Brightfield microscopy, 40× oil immersion. Bone marrow aspirate smear. May-Grünwald-Giemsa/Pappenheim stain:
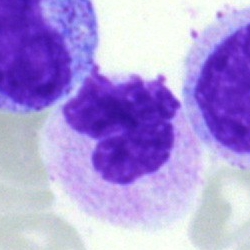

Morphology → segmented neutrophil.